May-Grünwald-Giemsa/Pappenheim stain. Bone marrow aspirate smear. Cropped around one cell
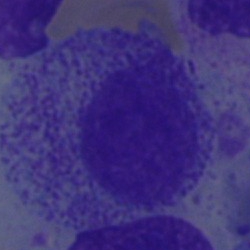 A myelocyte.